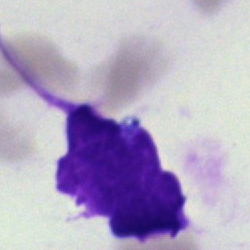 Impression — artefact.